Romanowsky stain; 100× oil immersion, 14.14 px/µm; peripheral blood smear.
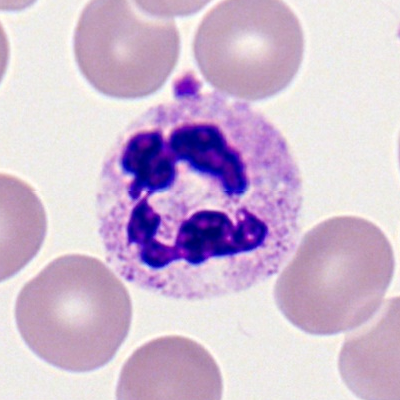
Cell at the center identified as a neutrophil (segmented).